Bone marrow smear:
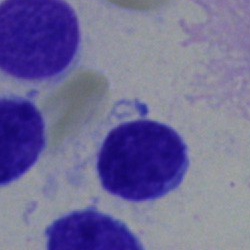Morphology consistent with a lymphocyte.